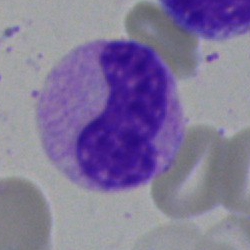 {"cell_type": "stab cell", "lineage": "myeloid"}